Bone marrow aspirate smear. 40× oil immersion:
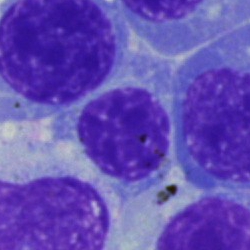Morphological class = erythroblast.